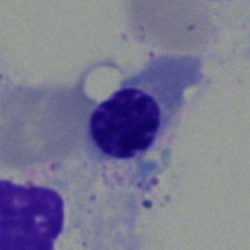Q: What type of cell is this?
A: This is a nucleated red blood cell.